Bone marrow aspirate smear. Brightfield microscopy, 40× oil immersion.
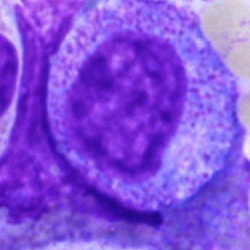Q: Identify the cell.
A: Progranulocyte.